Peripheral blood film
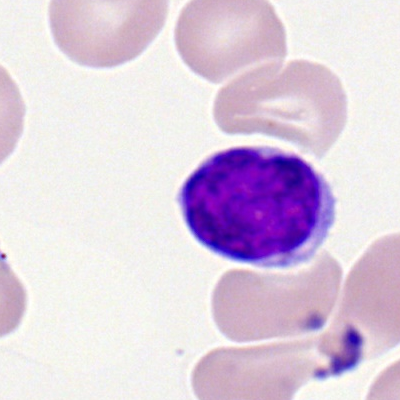 {"cell_type": "lymphocyte"}